Bone marrow smear: 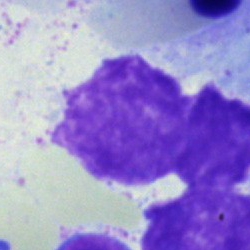
The classification is artefact.